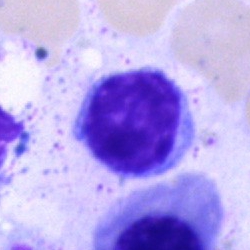

Specimen: bone marrow aspirate smear.
Classification: lymphocyte.